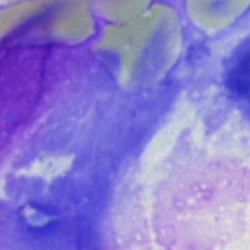Classification = artefact.